Bone marrow aspirate smear: 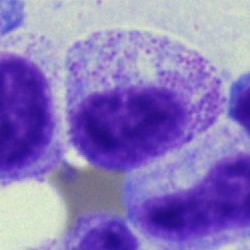

This is a myelocyte.